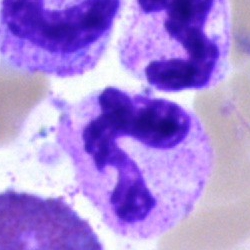Impression — neutrophil (segmented).